Bone marrow smear: 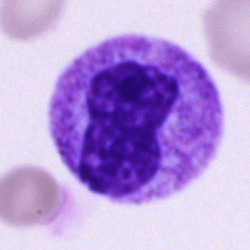

Q: What type of cell is this?
A: This is a myelocyte.